Pappenheim-stained; bone marrow aspirate smear — 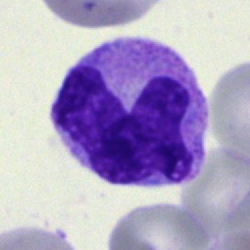 Impression → monocyte.